Peripheral blood smear.
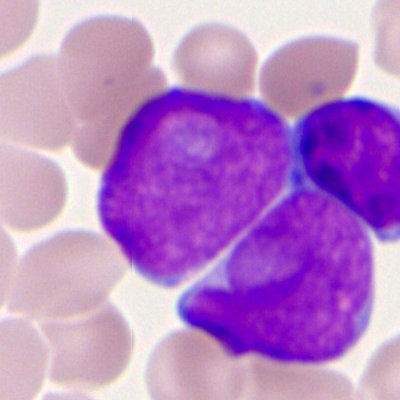
Morphological class — myeloid blast.